MGG-stained · bone marrow aspirate smear · cropped around one cell.
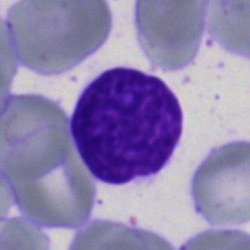 Showing an artifact.